MGG-stained; bone marrow aspirate smear.
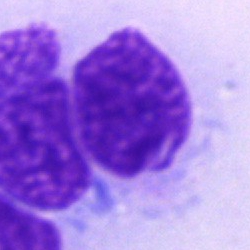
An artifact.